Bone marrow smear.
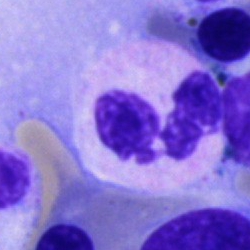Q: What is shown here?
A: It is a polymorphonuclear neutrophil.